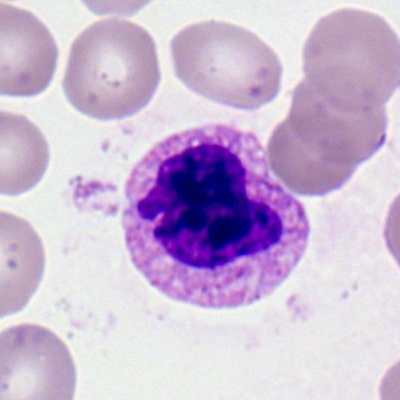

Cell: basophilic granulocyte.